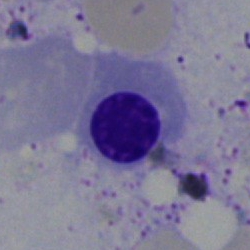
This is a nucleated red blood cell.